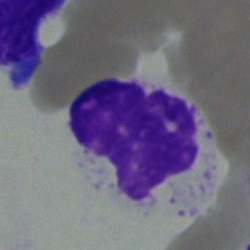

Single-cell crop from a bone marrow smear: neutrophil (segmented).